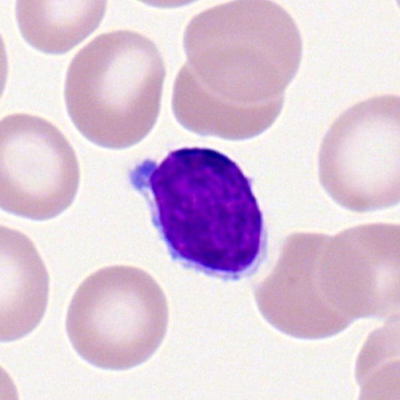{"cell_type": "typical lymphocyte", "lineage": "lymphoid"}